Bone marrow aspirate smear; brightfield, 40× oil-immersion objective
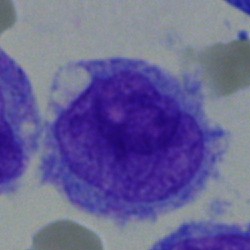Cell at the center identified as a blast.